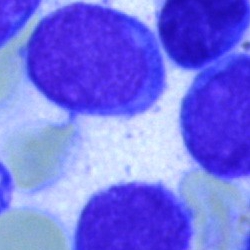 A blast.